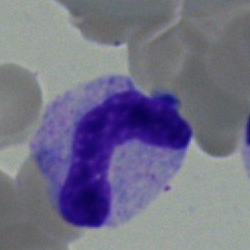Morphological class: band neutrophil.